Bone marrow aspirate smear. 40× oil immersion
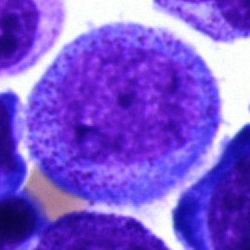Specimen: bone marrow aspirate smear.
Cell type: promyelocyte.
Lineage: myeloid.